Bone marrow smear. May-Grünwald-Giemsa/Pappenheim stain:
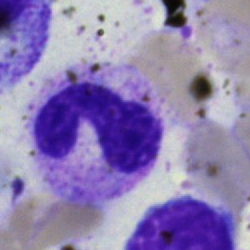The cell type is neutrophil (band).